Bone marrow smear — 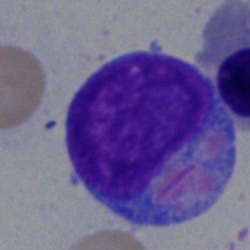
Q: What is shown here?
A: A blast.